Bone marrow aspirate smear · field centered on one cell · 250 by 250 pixels.
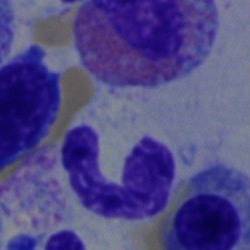 The cell type is band-form neutrophil.